MGG-stained. Bone marrow aspirate smear: 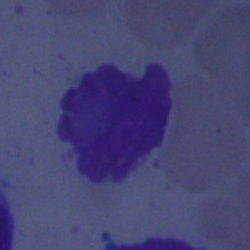
Specimen: bone marrow aspirate smear.
Cell type: artifact.